Peripheral blood film.
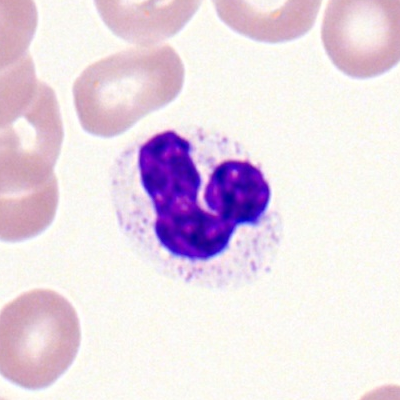
Showing a segmented neutrophil.